Bone marrow smear: 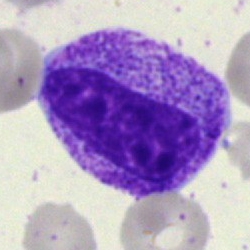Cell type — myelocyte.